Bone marrow smear
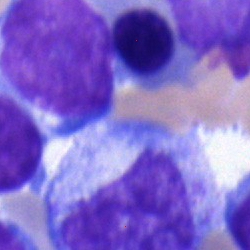
Cell type = myelocyte.